Bone marrow smear · Pappenheim-stained
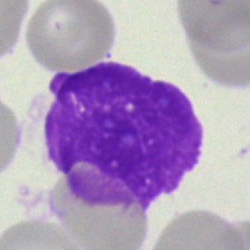 Q: What is shown here?
A: An artifact.